Bone marrow aspirate smear. May-Grünwald-Giemsa stain:
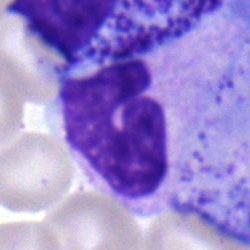

{"cell_type": "stab cell", "lineage": "myeloid"}